May-Grünwald-Giemsa/Pappenheim stain. Bone marrow smear — 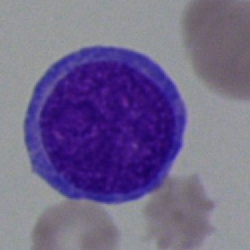 Classification = blast cell.